Bone marrow aspirate smear.
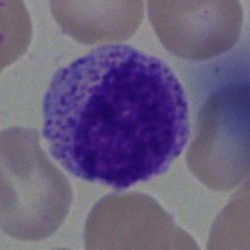 Morphology consistent with a myelocyte.